Peripheral blood smear — 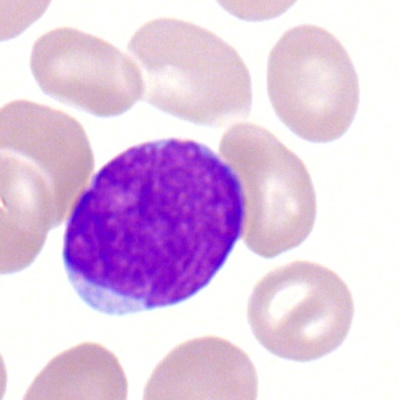
Impression — myeloblast.